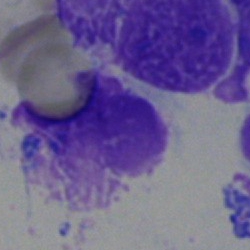
Specimen: bone marrow aspirate smear.
Cell type: artefact.